Peripheral blood smear; 100× oil immersion, 14.14 px/µm — 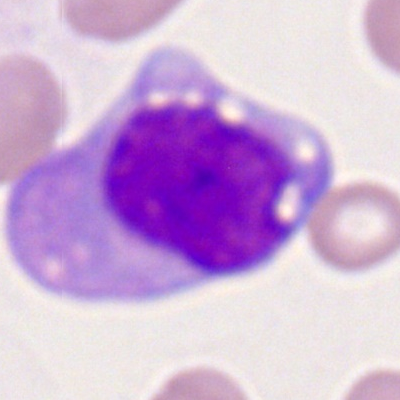 Monocyte.